Peripheral blood film. 100× objective, oil immersion:
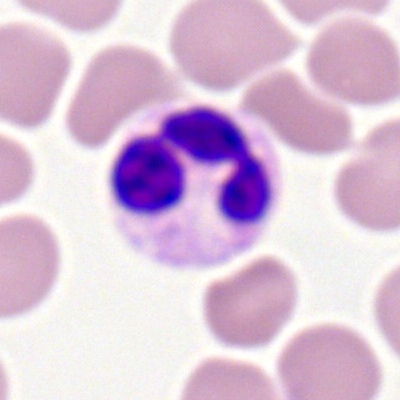

Classification — neutrophil (segmented).